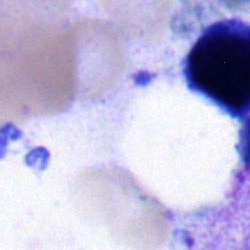

Q: What cell is this?
A: It is a lymphocyte.